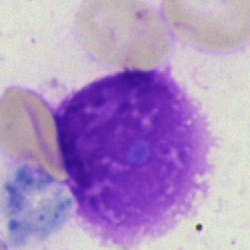 Cell type: artifact.